Bone marrow smear: 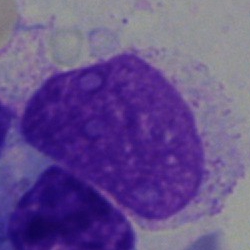

The cell shown is an artefact.